Bone marrow aspirate smear.
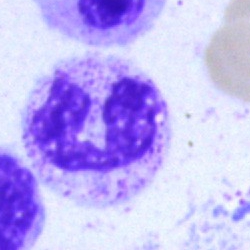

Morphological class = neutrophil (segmented).